Bone marrow aspirate smear: 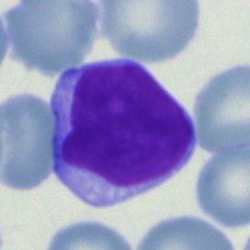Impression — lymphocyte.